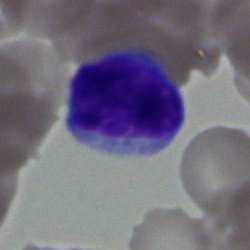
Impression — lymphocyte.